Brightfield microscopy, 40× oil immersion; bone marrow smear; 250×250
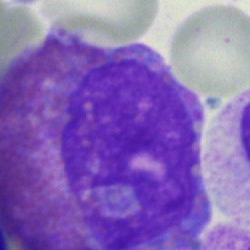

Q: Which cell type is shown here?
A: This is an eosinophilic granulocyte.